Bone marrow smear: 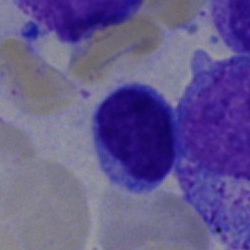
A lymphocyte.